Bone marrow aspirate smear · 40× oil immersion · cropped around one cell
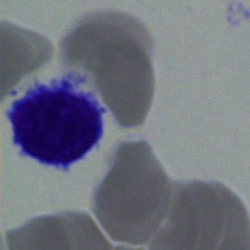
Q: Identify the cell.
A: Lymphocyte.